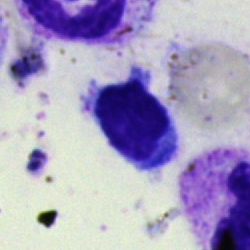 Specimen: bone marrow smear.
Cell: lymphocyte.
Lineage: lymphoid.